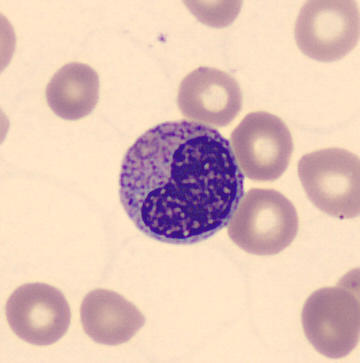
Acquisition: Peripheral blood film · field centered on one cell. Q: What is this?
A: It is a metamyelocyte.